Bone marrow aspirate smear; 250×250 px
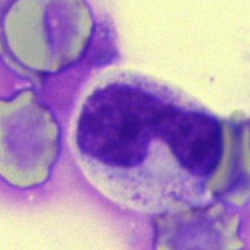Cell type = stab cell.